Peripheral blood film:
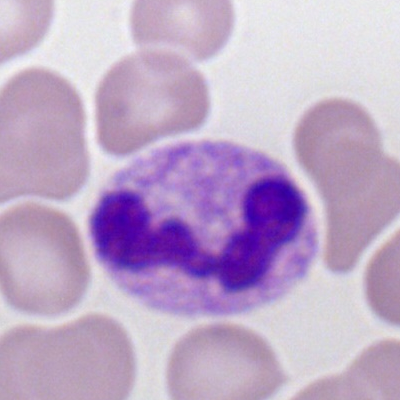 Morphology consistent with a neutrophil (segmented).